250×250 · bone marrow smear · field centered on one cell: 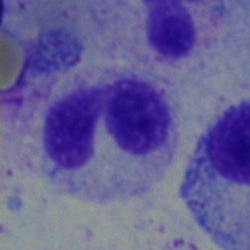
The morphological class is neutrophil (band).